Peripheral blood smear. Field centered on one cell. 100× objective, oil immersion:
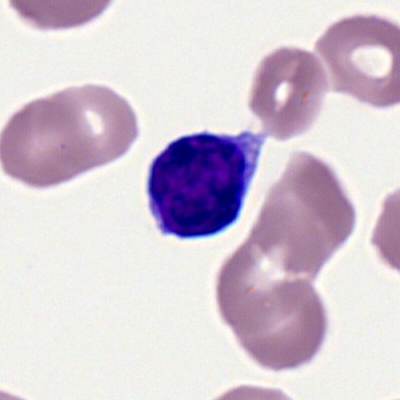
Q: What is the morphological classification of this cell?
A: It is a typical lymphocyte.